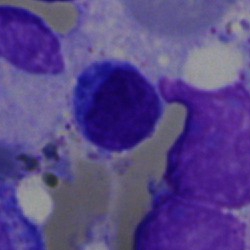
Specimen: bone marrow aspirate smear.
Cell type: lymphocyte.
Lineage: lymphoid.